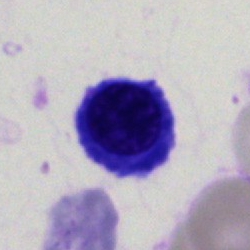 Bone marrow smear showing a nucleated red blood cell.